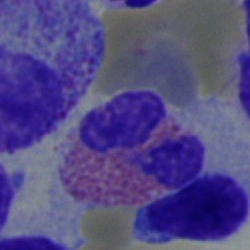Cell — eosinophil.